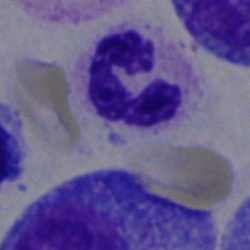
Q: What is shown here?
A: A polymorphonuclear neutrophil.